Pappenheim-stained; bone marrow aspirate smear:
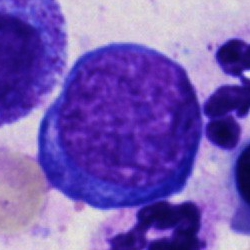

Cell at the center identified as an erythroblast.